Single-cell crop; bone marrow smear — 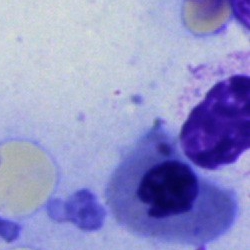Cell type: normoblast.